Bone marrow smear · May-Grünwald-Giemsa stain · image size 250×250:
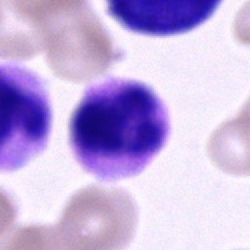

Cell at the center identified as a segmented neutrophil.